Bone marrow aspirate smear
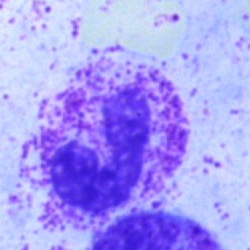Q: What is the morphological classification of this cell?
A: Stab cell.